Bone marrow aspirate smear — 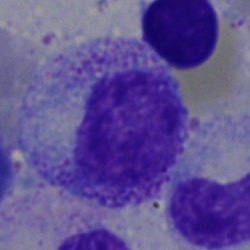

Cell type = metamyelocyte.